Bone marrow smear
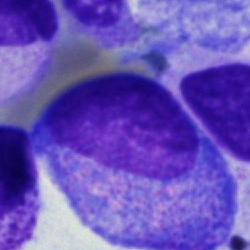 {"cell_type": "blast"}